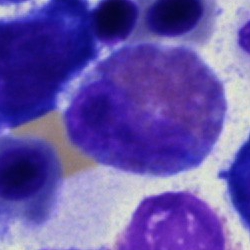
Cell at the center identified as an eosinophil.